Bone marrow aspirate smear:
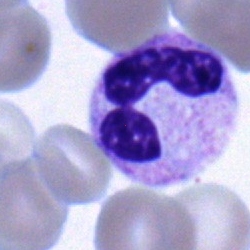
Morphological class = segmented neutrophil.